Bone marrow smear. Pappenheim-stained. Image size 250×250: 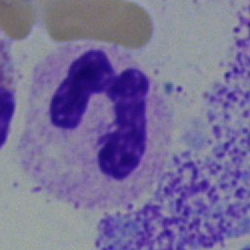 This is a neutrophil (segmented).